Bone marrow smear:
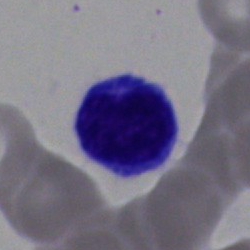

Q: What type of cell is this?
A: A lymphocyte.